Bone marrow smear · cropped around one cell · image size 250×250.
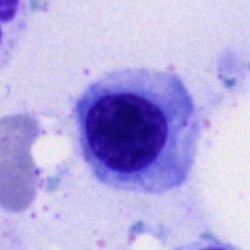

Impression → normoblast.